Bone marrow smear · brightfield microscopy, 40× oil immersion:
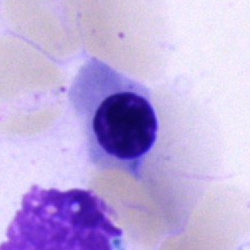
Nucleated red cell.